Bone marrow smear: 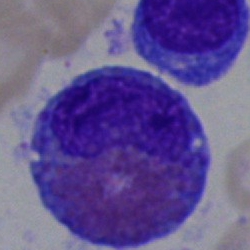

Q: Which cell type is shown here?
A: An eosinophilic granulocyte.